Image size 250×250. Bone marrow aspirate smear:
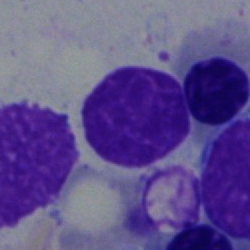
The cell shown is a lymphocyte.